Bone marrow aspirate smear:
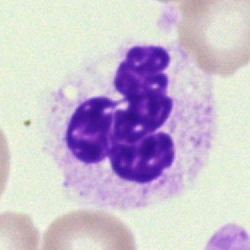{"cell_type": "segmented neutrophil"}